Bone marrow aspirate smear:
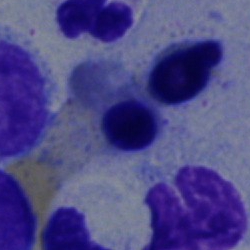 Morphological class = erythroblast.